Bone marrow aspirate smear — 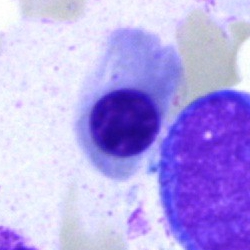Specimen: bone marrow smear.
Morphological class: erythroblast.